Bone marrow smear; 40× objective, oil immersion
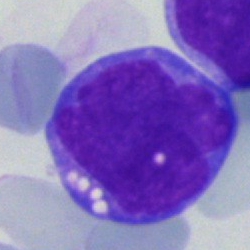
Q: What is shown here?
A: This is a blast.